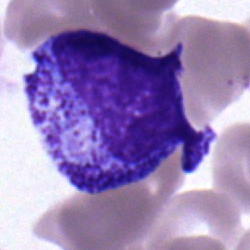
Impression → myelocyte.